Bone marrow aspirate smear
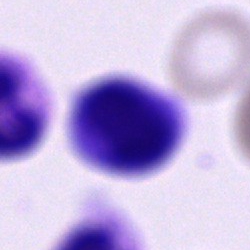Cell: unidentifiable cell.